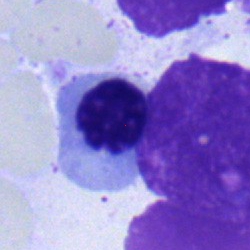
The cell is nucleated red blood cell.